Brightfield, 40× oil-immersion objective · bone marrow aspirate smear — 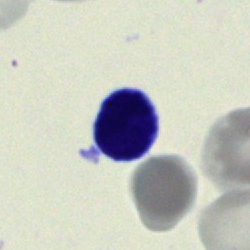Morphology consistent with a lymphocyte.